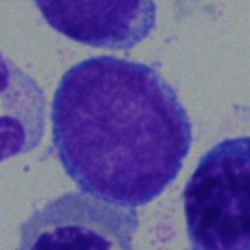

Cell = blast.